Bone marrow smear — 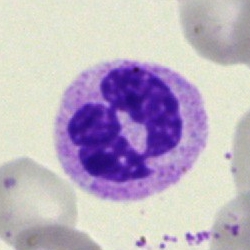 The classification is neutrophil (segmented).